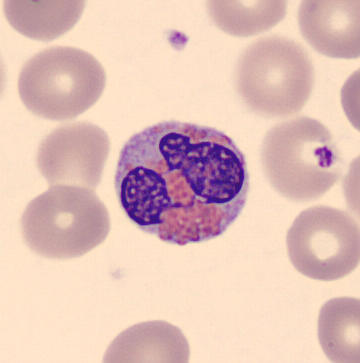 Acquisition: Peripheral blood film.

Showing an eosinophilic granulocyte.